Peripheral blood smear.
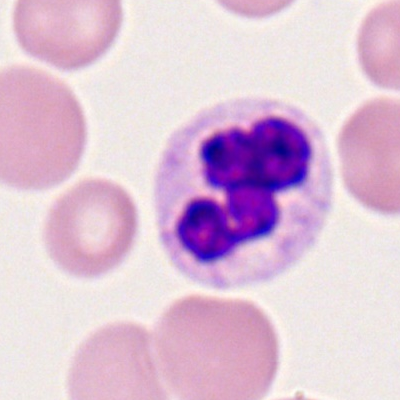Specimen: peripheral blood smear.
Cell type: segmented neutrophil.
Lineage: myeloid.